Bone marrow smear · brightfield microscopy, 40× oil immersion: 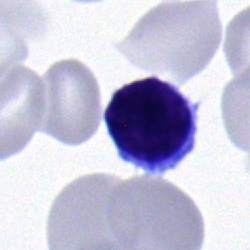 Morphology consistent with a lymphocyte.